Peripheral blood film:
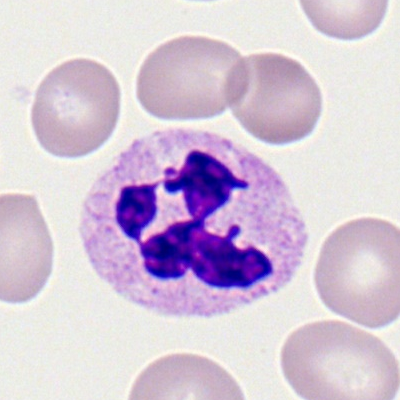Cell: segmented neutrophil.